Bone marrow smear: 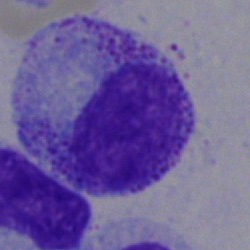The cell shown is a myelocyte.